Bone marrow aspirate smear
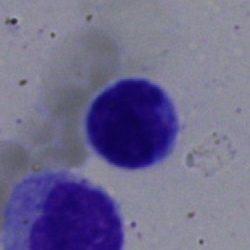
Classification = lymphocyte.